Bone marrow smear — 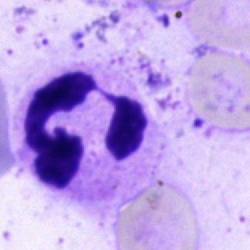
This is a neutrophil (segmented).